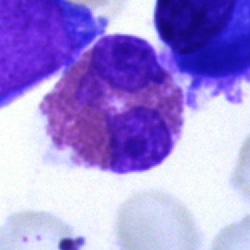

Specimen: bone marrow smear.
Morphological class: eosinophil.
Lineage: myeloid.